Bone marrow smear.
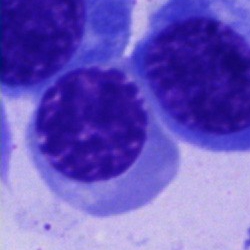Morphology consistent with a nucleated red cell.